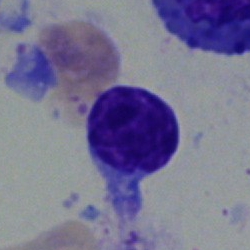 Morphology → lymphocyte.